MGG-stained · bone marrow aspirate smear — 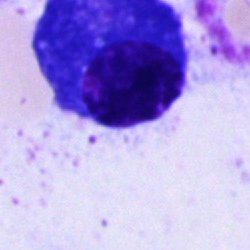

Morphology consistent with a plasma cell.